Single-cell crop. 250×250. Bone marrow aspirate smear
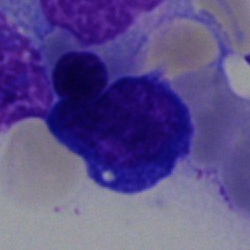 Specimen: bone marrow aspirate smear.
Classification: nucleated red cell.